Peripheral blood film. Image size 400×400 — 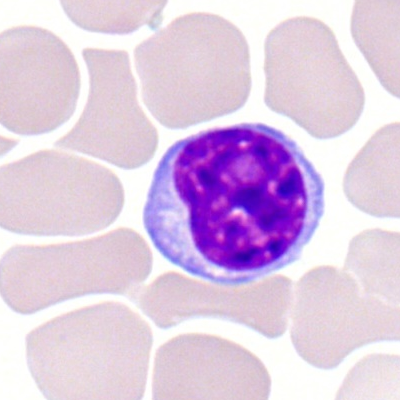 Cell = typical lymphocyte.